Bone marrow aspirate smear
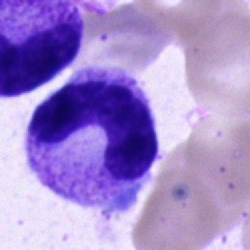Morphology — neutrophil (band).